Bone marrow aspirate smear.
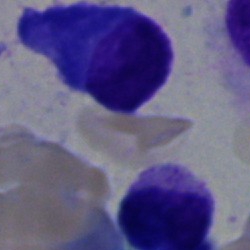Cell = plasmacyte.